40× oil immersion; bone marrow aspirate smear.
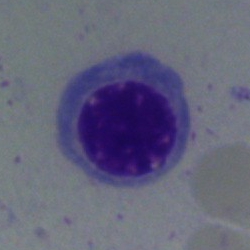
Q: Identify the cell.
A: This is an erythroblast.